Bone marrow smear; single-cell crop
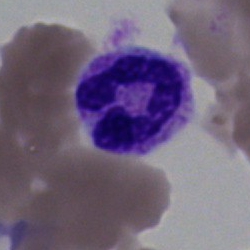 The cell shown is a neutrophil (segmented).